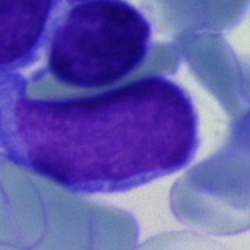
Morphology — blast cell.